Bone marrow aspirate smear.
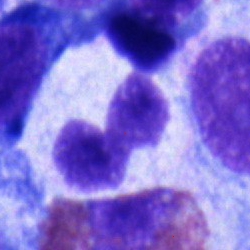

Specimen: bone marrow smear.
Morphological class: segmented neutrophil.